May-Grünwald-Giemsa/Pappenheim stain · bone marrow smear.
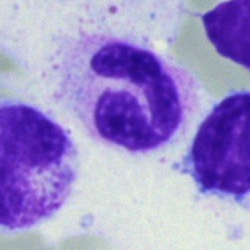 Impression — neutrophil (segmented).